Bone marrow aspirate smear.
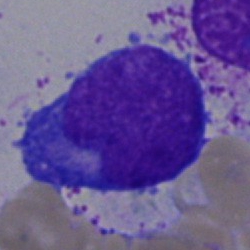
Specimen: bone marrow aspirate smear.
Classification: blast cell.